Bone marrow aspirate smear — 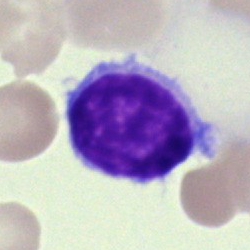 A lymphocyte.